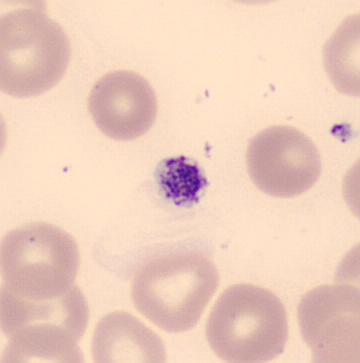

Platelet (thrombocyte).